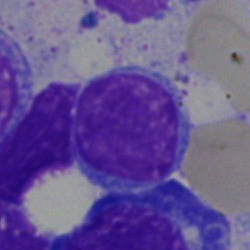Classification: lymphocyte.